Bone marrow aspirate smear.
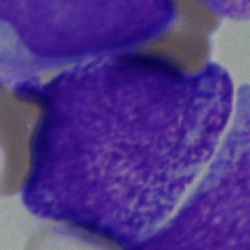

This is a myelocyte.